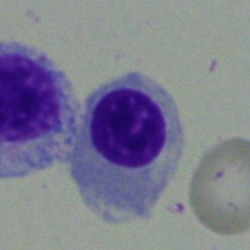 This is a nucleated red cell.